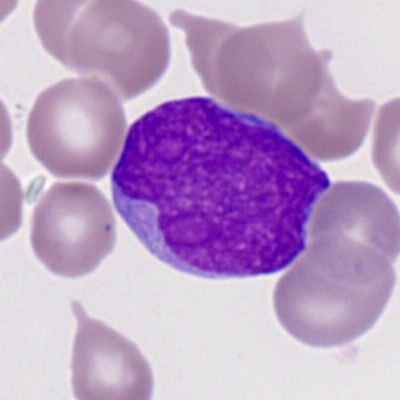Classification: myeloid blast.